Single-cell crop · bone marrow aspirate smear: 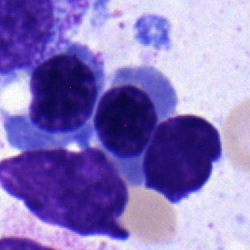 Morphological class: band-form neutrophil.